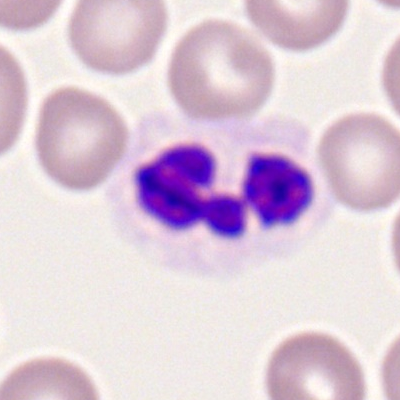
{"cell_type": "polymorphonuclear neutrophil", "lineage": "myeloid"}